MGG-stained; cell of interest centered in the field; bone marrow aspirate smear:
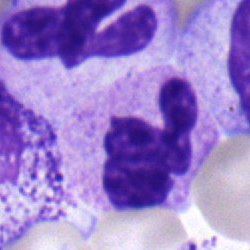 The cell shown is a segmented neutrophil.